Bone marrow aspirate smear — 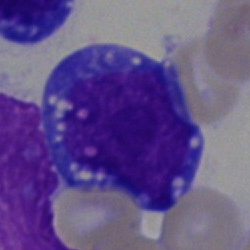Cell: blast cell.